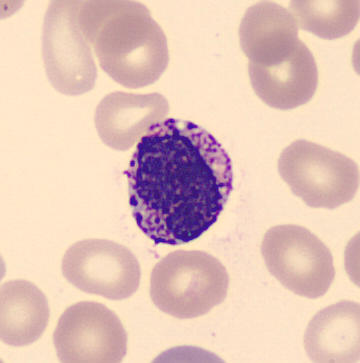Impression → basophil.

Preparation: Peripheral blood smear.